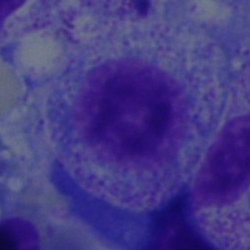
Cell at the center identified as a myelocyte.